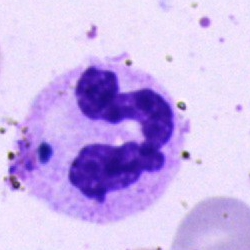 Morphological class = polymorphonuclear neutrophil.